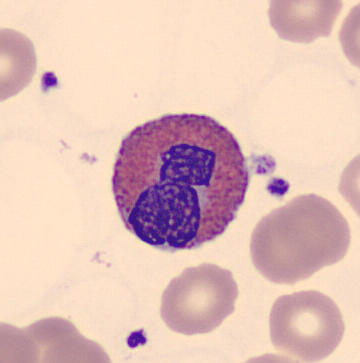Morphology — eosinophilic granulocyte.

Field centered on one cell. Peripheral blood smear.